MGG-stained. Bone marrow smear — 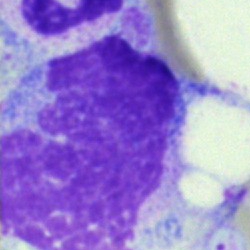Q: What is shown here?
A: Artifact.